Bone marrow aspirate smear
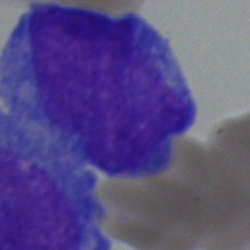 Cell type = blast.